Bone marrow aspirate smear; May-Grünwald-Giemsa/Pappenheim stain; single-cell crop:
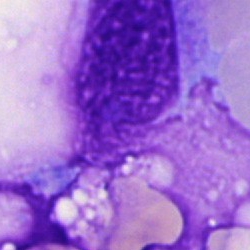 Morphological class — artifact.